250×250 · bone marrow smear
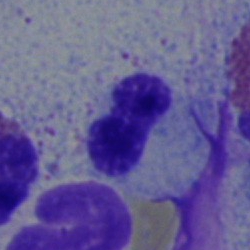Morphology consistent with a stab cell.